40× oil immersion; bone marrow smear: 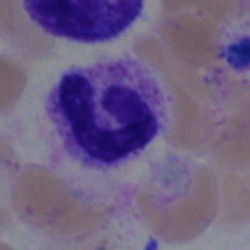

Cell: segmented neutrophil.